Bone marrow aspirate smear — 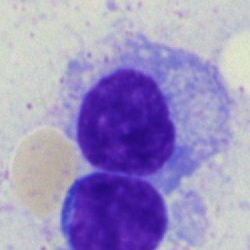Cell type: plasma cell.